Bone marrow smear:
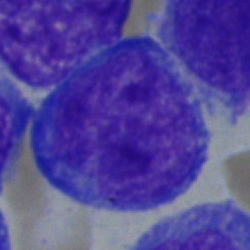 Q: What cell is this?
A: A blast cell.